May-Grünwald-Giemsa/Pappenheim stain · bone marrow smear
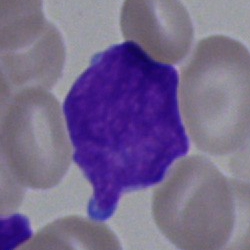Classification = blast cell.